Single-cell crop · 100× oil immersion, 14.14 px/µm · peripheral blood film — 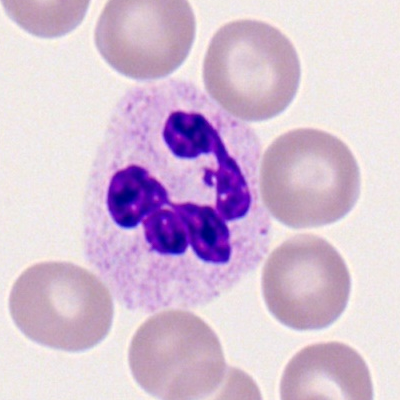
The cell type is neutrophil (segmented).